Bone marrow smear
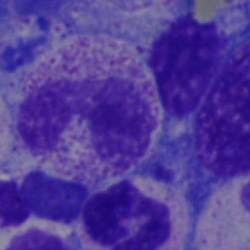

Morphology — band neutrophil.